Bone marrow aspirate smear. 250×250.
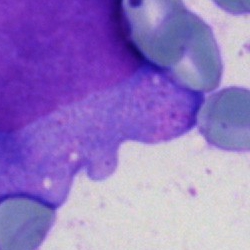
Classification: blast.